400 by 400 pixels · Romanowsky stain · peripheral blood smear:
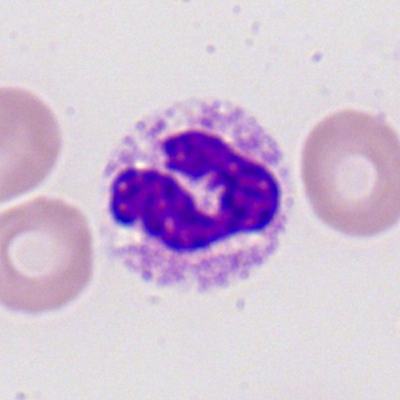
{"cell_type": "neutrophil (segmented)"}